Image size 250×250; bone marrow aspirate smear:
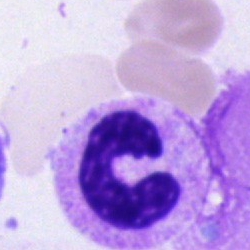
Q: What cell is this?
A: It is a neutrophil (band).